Bone marrow aspirate smear; Pappenheim-stained: 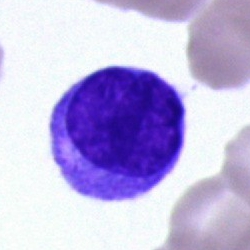The cell is blast cell.